Pappenheim-stained · bone marrow aspirate smear.
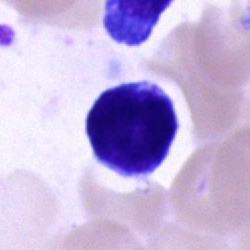 Showing an unidentifiable cell.